Bone marrow smear
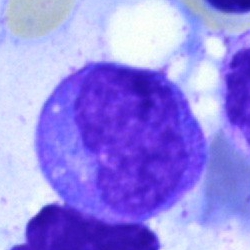 The classification is promyelocyte.